250 by 250 pixels · bone marrow aspirate smear
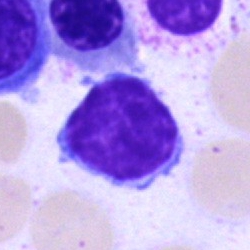Morphology — eosinophilic granulocyte.